Single-cell crop; bone marrow smear — 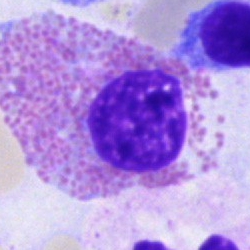 Showing an eosinophilic granulocyte.